Peripheral blood film — 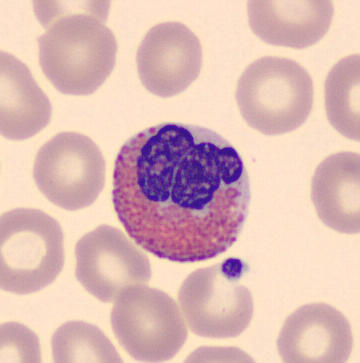 Eosinophilic granulocyte.